Pappenheim-stained. Bone marrow aspirate smear.
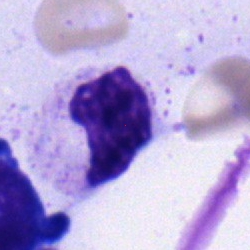

The cell shown is a segmented neutrophil.